Bone marrow aspirate smear · 40× objective, oil immersion · Pappenheim-stained
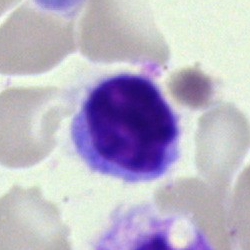Q: What cell is this?
A: A lymphocyte.